Bone marrow aspirate smear; Pappenheim-stained — 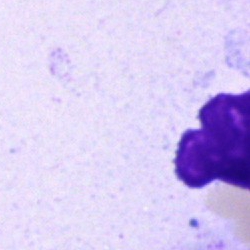{"cell_type": "artifact"}